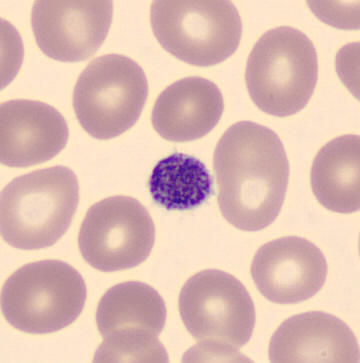
Q: What is shown here?
A: This is a platelet.